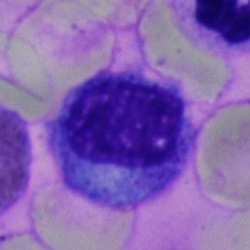

Single-cell crop from a bone marrow smear: myelocyte.